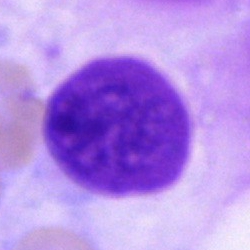

The cell shown is an artifact.